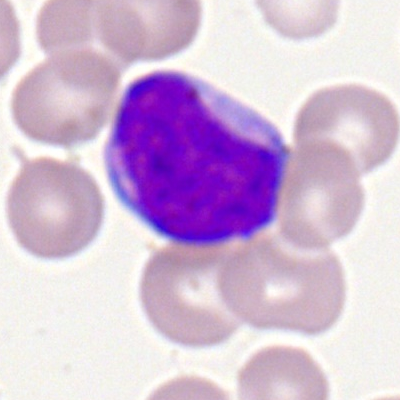Classification: myeloblast.